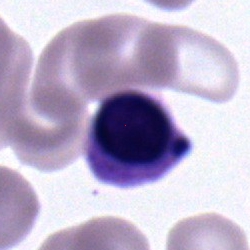

Bone marrow aspirate smear, cell at the center — nucleated red cell.